Bone marrow aspirate smear: 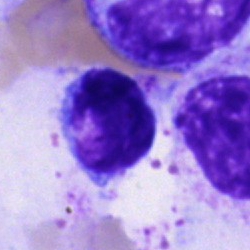 {"cell_type": "lymphocyte", "lineage": "lymphoid"}